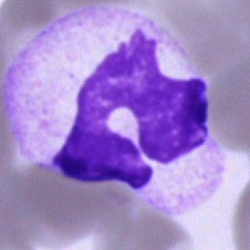

{"cell_type": "polymorphonuclear neutrophil", "lineage": "myeloid"}